Bone marrow aspirate smear:
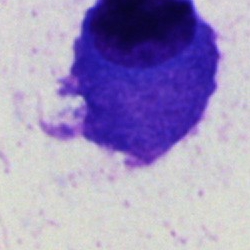
Showing a plasmacyte.